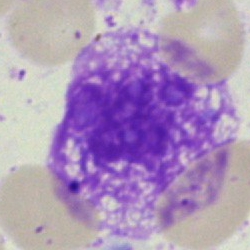Q: What is shown here?
A: It is an artifact.